Bone marrow smear.
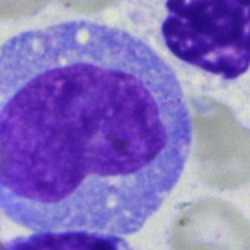 Morphology — blast.